Bone marrow aspirate smear
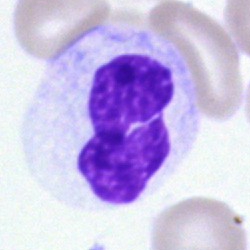

Specimen: bone marrow smear.
Classification: band neutrophil.
Lineage: myeloid.